Bone marrow smear: 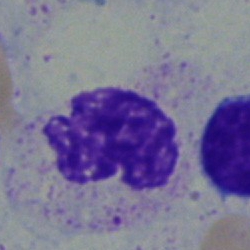Q: Identify the cell.
A: This is a neutrophil (segmented).